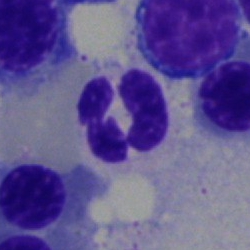Cell type — segmented neutrophil.